Bone marrow smear · 250 by 250 pixels · May-Grünwald-Giemsa stain — 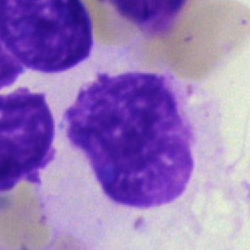
Showing an artefact.